Bone marrow smear.
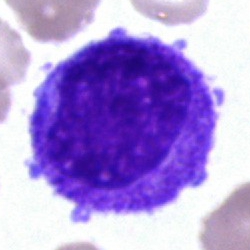

Cell = progranulocyte.